Image size 250×250 · 40× oil immersion · bone marrow smear.
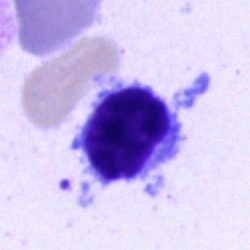

A lymphocyte.